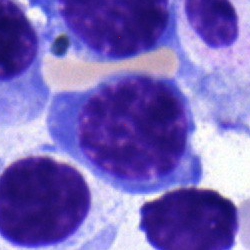 The cell type is nucleated red blood cell.